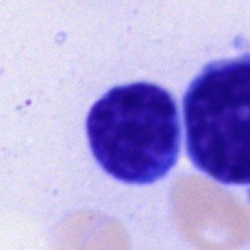Cell type — lymphocyte.